Field centered on one cell; Pappenheim-stained; bone marrow smear.
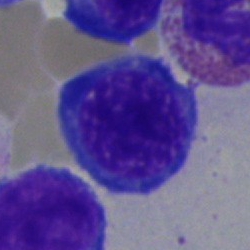Impression → normoblast.